Bone marrow smear.
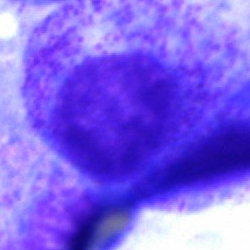 Cell type — progranulocyte.